250×250. Bone marrow smear
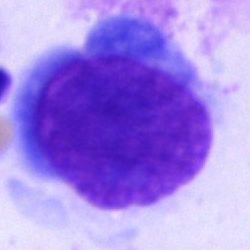 This is a blast.